Bone marrow smear:
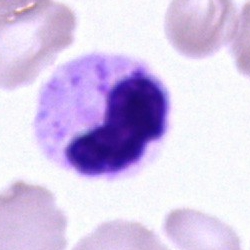

Polymorphonuclear neutrophil.